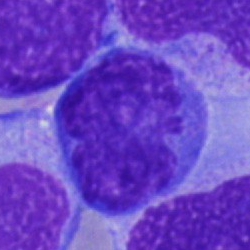Cell = monocyte.